Bone marrow smear
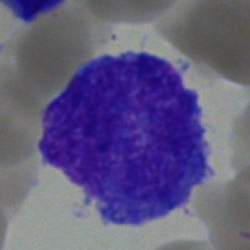 The classification is blast.